MGG-stained; bone marrow aspirate smear; 40× oil immersion
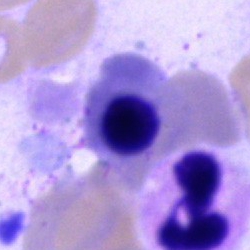

Impression — erythroblast.